Single-cell crop; MGG-stained; bone marrow smear — 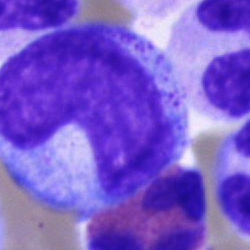 A progranulocyte.